Bone marrow smear. 250 by 250 pixels
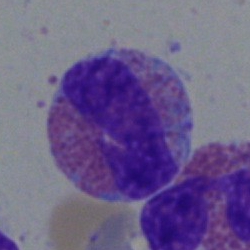
Morphological class: eosinophilic granulocyte.